Bone marrow smear; 40× objective, oil immersion:
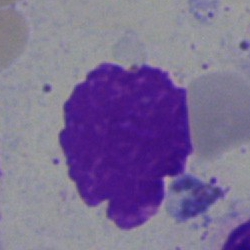

Specimen: bone marrow aspirate smear.
Classification: artifact.